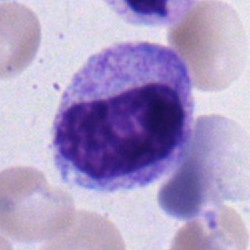
Specimen: bone marrow smear.
Cell type: myelocyte.